Bone marrow smear · field centered on one cell
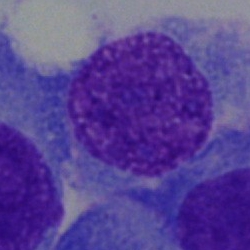

Impression — plasmacyte.